May-Grünwald-Giemsa stain. Bone marrow smear. 250 by 250 pixels — 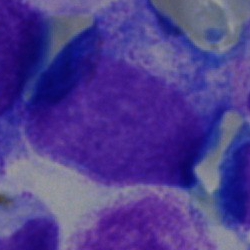{"cell_type": "blast"}